Peripheral blood film
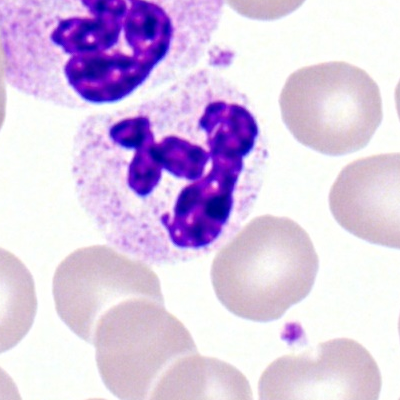
Classification: segmented neutrophil.